Bone marrow smear.
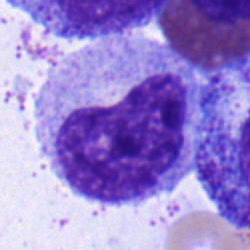

Specimen: bone marrow aspirate smear.
Cell type: metamyelocyte.